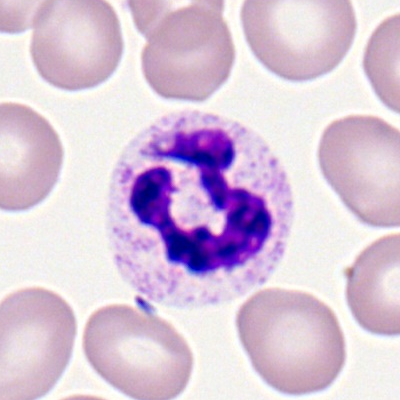Specimen: peripheral blood smear.
Cell type: polymorphonuclear neutrophil.
Lineage: myeloid.